250×250 · bone marrow smear.
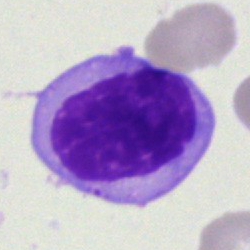Q: What type of cell is this?
A: A blast.